Bone marrow smear · brightfield, 40× oil-immersion objective · May-Grünwald-Giemsa/Pappenheim stain
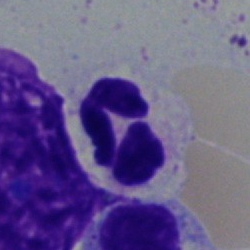 Polymorphonuclear neutrophil.